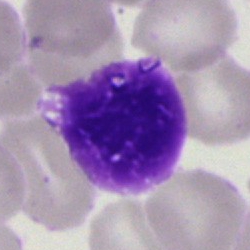 Cell type — artifact.